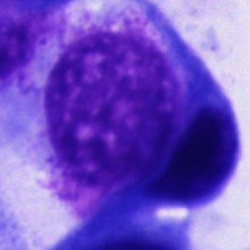Morphological class — cell not matching the other categories.